Bone marrow aspirate smear — 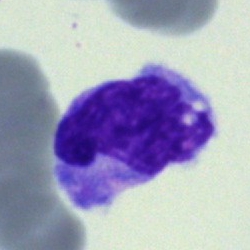

This is a monocyte.